Bone marrow aspirate smear:
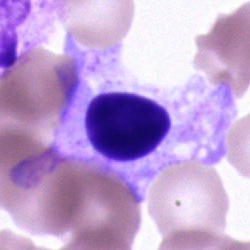 Cell at the center identified as an artefact.